Bone marrow smear: 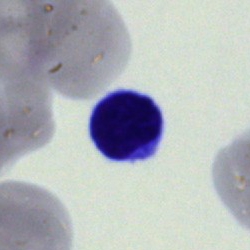

Showing an artifact.